Bone marrow aspirate smear
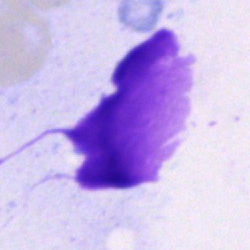Impression — artifact.